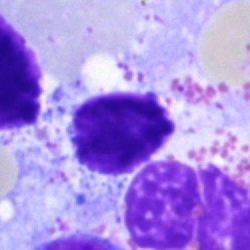 This is an artifact.